Bone marrow aspirate smear; MGG-stained.
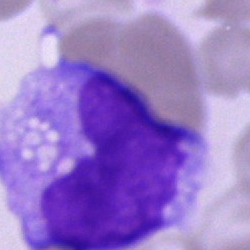The cell shown is a monocyte.